Peripheral blood smear: 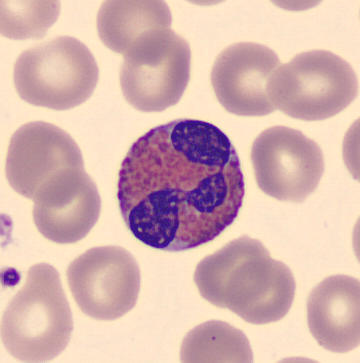 Morphology → eosinophil.